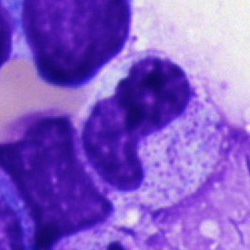
The morphological class is segmented neutrophil.